Peripheral blood film
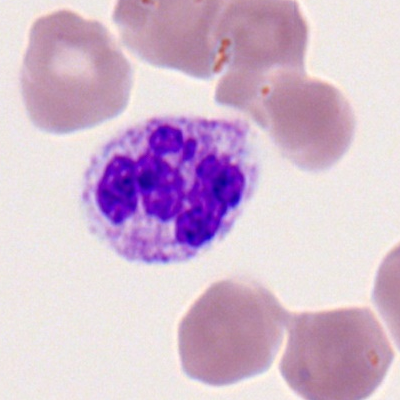
{"cell_type": "neutrophil (segmented)", "lineage": "myeloid"}